May-Grünwald-Giemsa stain. 250×250. Bone marrow smear:
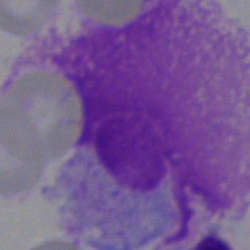

Cell = artifact.